Bone marrow aspirate smear — 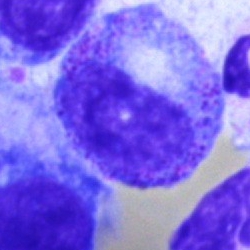
Specimen: bone marrow smear.
Classification: myelocyte.
Lineage: myeloid.